Bone marrow aspirate smear: 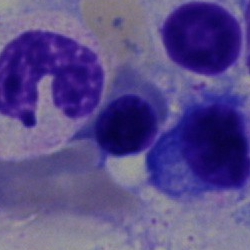 The cell shown is a normoblast.